Bone marrow smear.
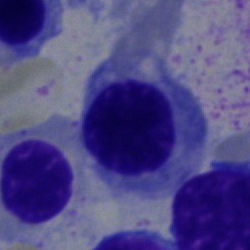 Impression → erythroblast.